Field centered on one cell. Pappenheim-stained. Bone marrow smear — 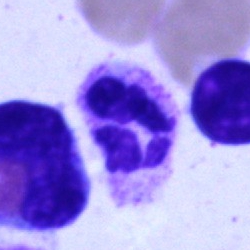 Classification: neutrophil (segmented).